Bone marrow smear. 250 by 250 pixels
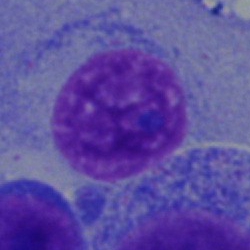 The cell type is plasma cell.